Bone marrow aspirate smear.
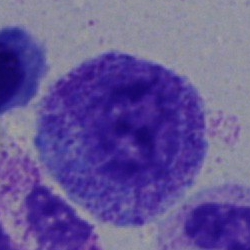 Q: What is shown here?
A: It is a progranulocyte.